Bone marrow smear:
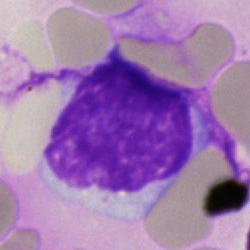 A lymphocyte.